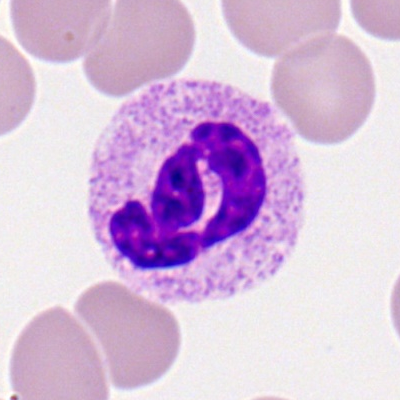

Q: What is shown here?
A: This is a neutrophil (segmented).